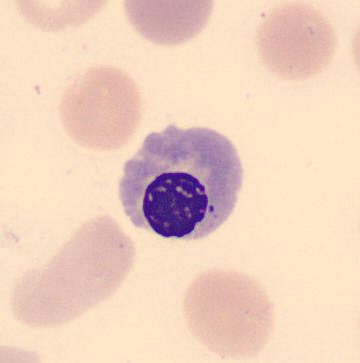
Peripheral blood smear showing an erythroblast.